Bone marrow smear.
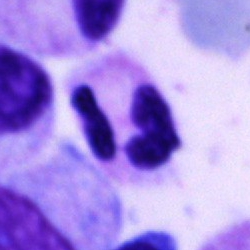

Specimen: bone marrow smear.
Classification: neutrophil (segmented).
Lineage: myeloid.